Peripheral blood smear. 100× oil immersion. Cropped around one cell:
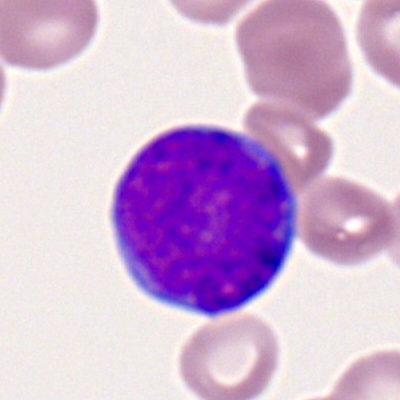{"cell_type": "myeloblast"}